Bone marrow aspirate smear — 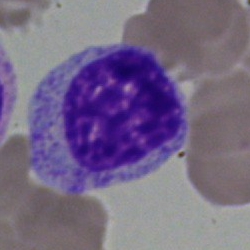 Cell at the center identified as a myelocyte.